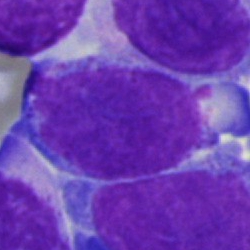 Cell type = blast.